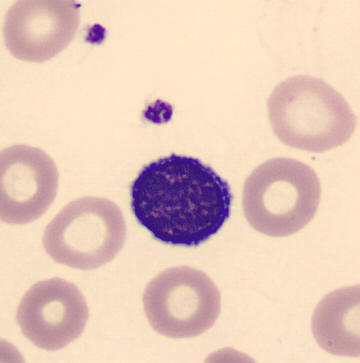 The cell is lymphocyte. Peripheral blood smear.